Bone marrow smear · May-Grünwald-Giemsa stain:
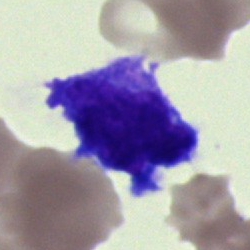
Specimen: bone marrow smear.
Cell type: blast cell.